Bone marrow aspirate smear. 40× oil immersion:
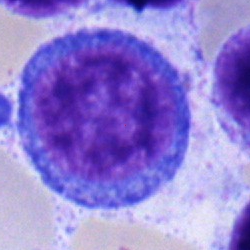Showing a proerythroblast.